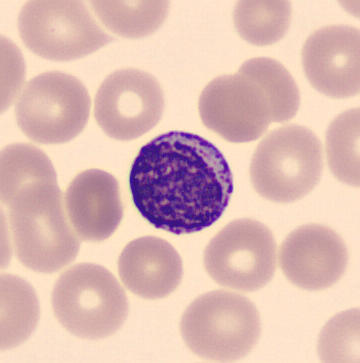
Q: What is shown here?
A: It is a myelocyte.
Peripheral blood smear.